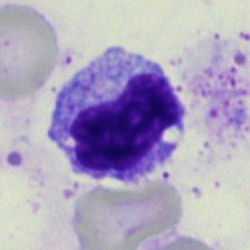Cell type: metamyelocyte.